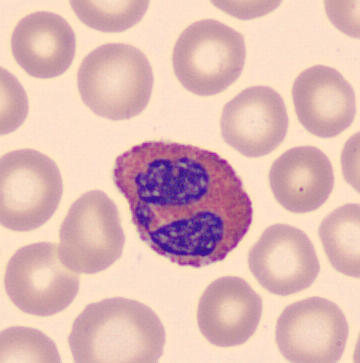
Cell — eosinophilic granulocyte. Peripheral blood smear; cropped around one cell.